Bone marrow smear:
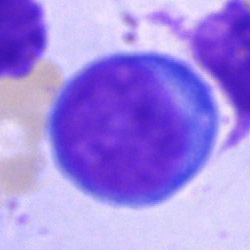 Q: Identify the cell.
A: A blast.